Bone marrow smear
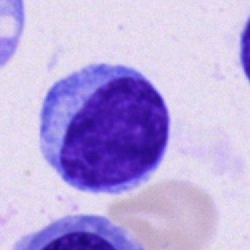 Morphology consistent with a plasma cell.